40× oil immersion · bone marrow aspirate smear.
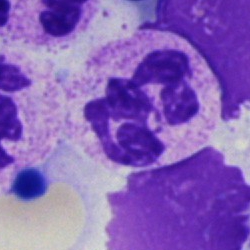 The cell shown is a segmented neutrophil.